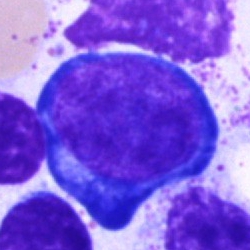

Morphology — proerythroblast.